Single-cell crop; bone marrow aspirate smear
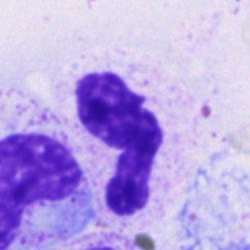 Morphology — neutrophil (band).